Bone marrow smear — 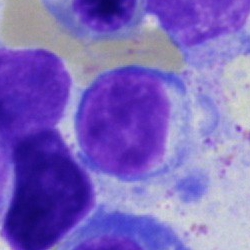
Cell type: lymphocyte.